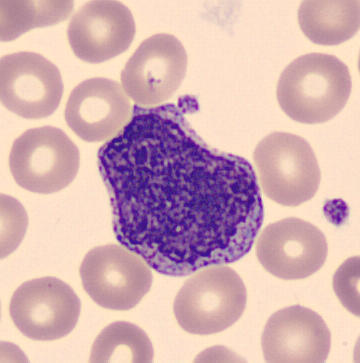 Morphology → progranulocyte.